Peripheral blood smear. Romanowsky-stained: 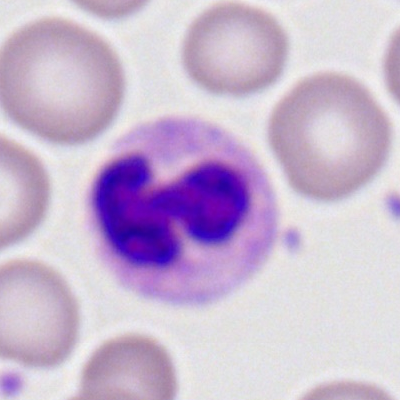A polymorphonuclear neutrophil.